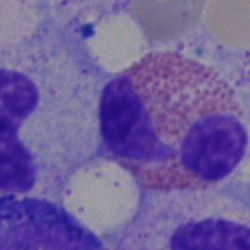
Classification = eosinophil.